Bone marrow smear. 40× oil immersion — 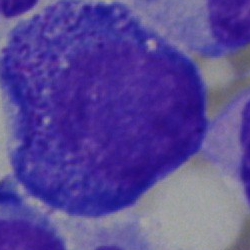
Cell at the center identified as a promyelocyte.